Brightfield microscopy, 40× oil immersion · bone marrow aspirate smear · May-Grünwald-Giemsa stain: 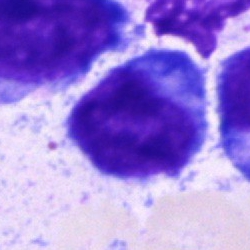
Morphology consistent with a blast.